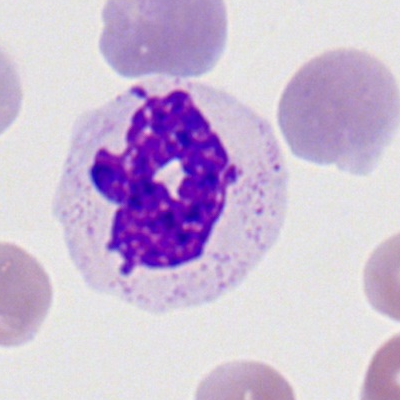 Cell: polymorphonuclear neutrophil.